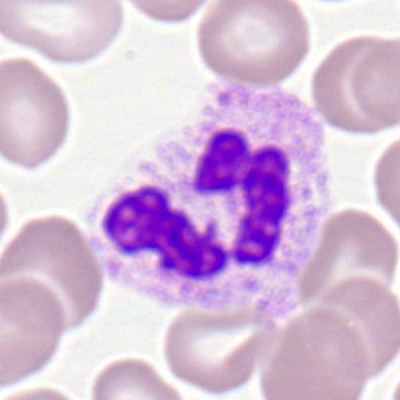
This is a polymorphonuclear neutrophil.